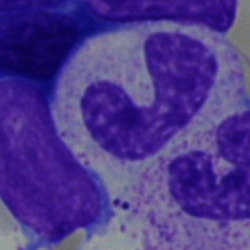 Single-cell crop from a bone marrow smear: neutrophil (band).